Brightfield microscopy, 40× oil immersion; bone marrow aspirate smear
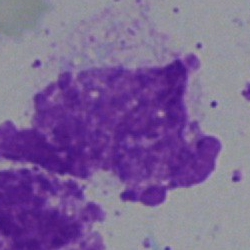

Impression — artefact.